Bone marrow smear · 40× oil immersion — 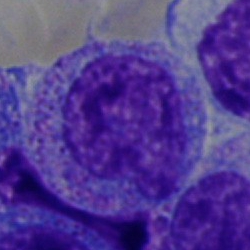

Morphology — myelocyte.